250×250 px. Bone marrow aspirate smear — 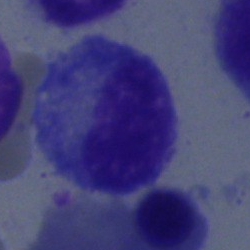This is a promyelocyte.